Cropped around one cell; bone marrow smear — 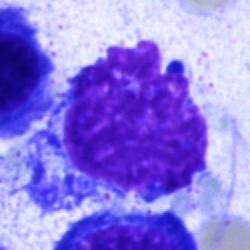 Specimen: bone marrow smear.
Cell: artefact.